250×250 · bone marrow aspirate smear:
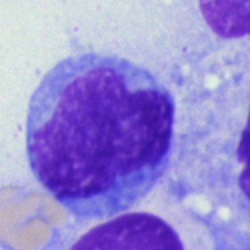 Showing a monocyte.